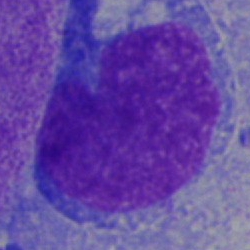

Impression → blast.